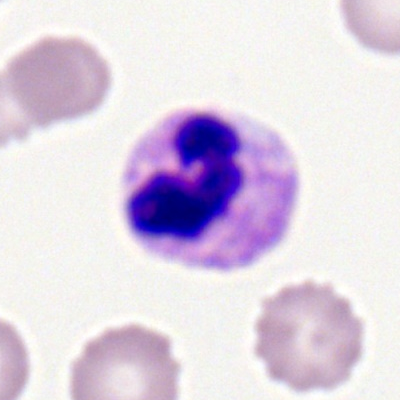

This is a neutrophil (segmented).